Bone marrow aspirate smear — 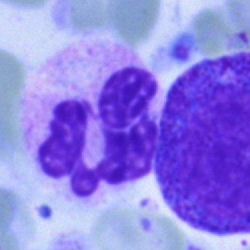 Cell at the center identified as a segmented neutrophil.